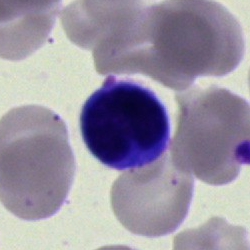
Morphological class = lymphocyte.